Peripheral blood film: 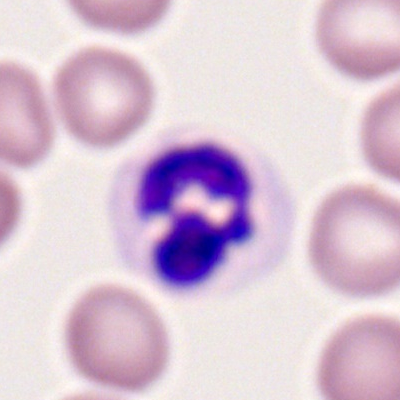

Impression — segmented neutrophil.